Cropped around one cell. Bone marrow aspirate smear. 250×250.
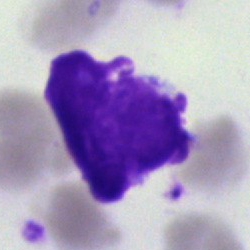
Cell type: artefact.